Bone marrow aspirate smear.
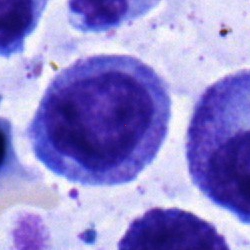
{"cell_type": "myelocyte"}